Peripheral blood smear: 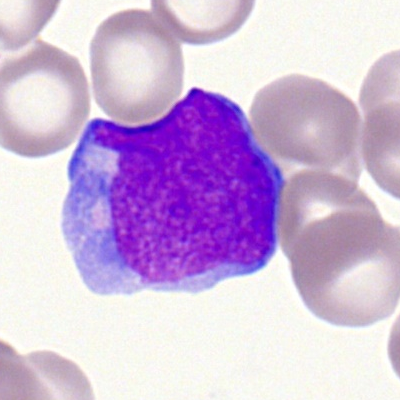Q: What is shown here?
A: Myeloid blast.